Bone marrow smear. Single-cell crop — 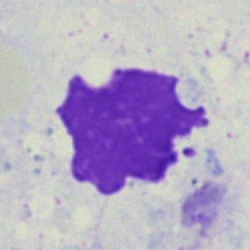Morphology — artefact.